Bone marrow smear: 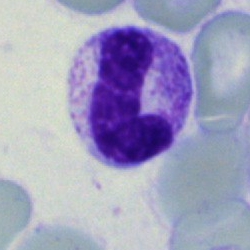
Specimen: bone marrow aspirate smear.
Cell type: band neutrophil.
Lineage: myeloid.